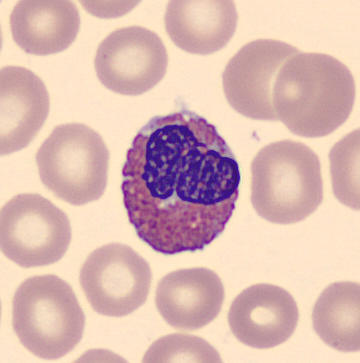
Acquisition: 360 by 363 pixels; cell of interest centered in the field; peripheral blood film. Morphology consistent with an eosinophil.